Bone marrow smear; field centered on one cell
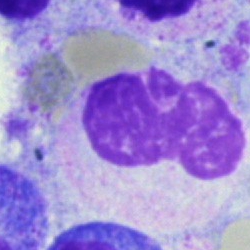This is an artefact.